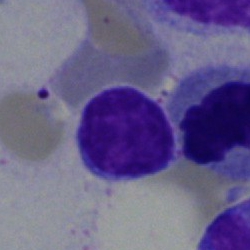

A lymphocyte on a bone marrow smear.